Bone marrow aspirate smear.
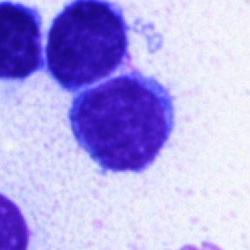

Cell at the center identified as a lymphocyte.